MGG-stained; bone marrow aspirate smear: 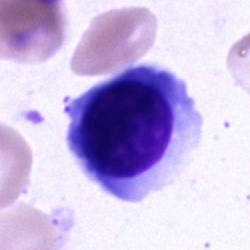 Morphology — erythroblast.